Bone marrow aspirate smear.
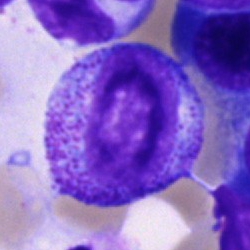
Morphology consistent with a promyelocyte.